Bone marrow smear; MGG-stained.
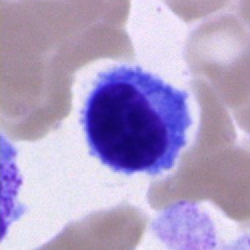
Cell at the center identified as a lymphocyte.